Bone marrow aspirate smear
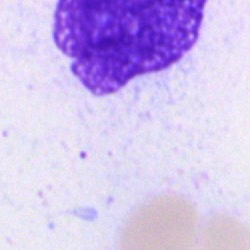 This is an artifact.